250×250 px · Pappenheim-stained · bone marrow smear:
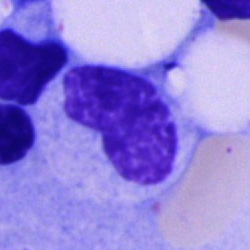Showing a metamyelocyte.